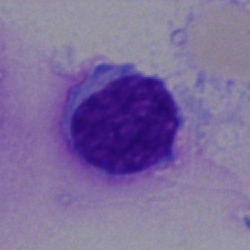

Cell at the center identified as a lymphocyte.